Bone marrow smear:
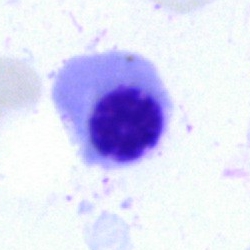

Classification: normoblast.